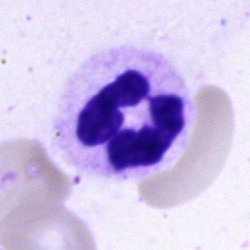

Cell type = segmented neutrophil.